Bone marrow smear: 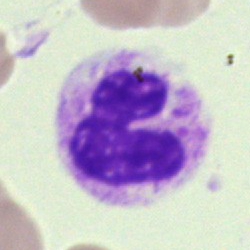

Morphology → neutrophil (segmented).